Cell of interest centered in the field; bone marrow smear
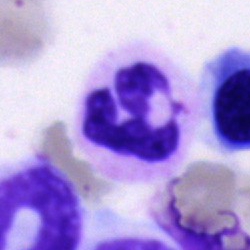

Specimen: bone marrow smear.
Classification: segmented neutrophil.